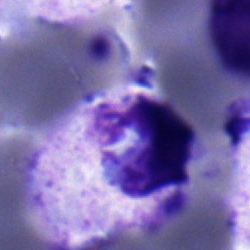Cell: band neutrophil.